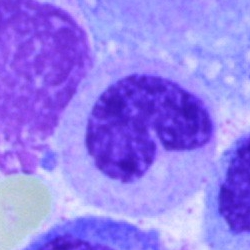

Morphological class = band-form neutrophil.